Bone marrow smear
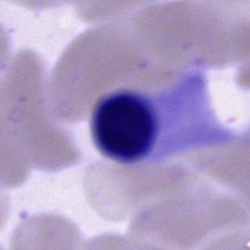 The morphological class is normoblast.